Bone marrow smear. Image size 250×250:
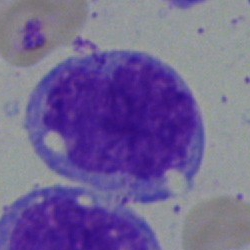
The classification is monocyte.